Brightfield microscopy, 40× oil immersion. Field centered on one cell. Bone marrow aspirate smear.
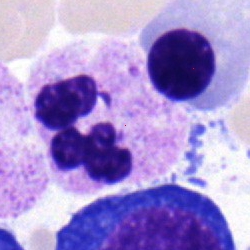 {"cell_type": "polymorphonuclear neutrophil", "lineage": "myeloid"}